Bone marrow smear · brightfield, 40× oil-immersion objective.
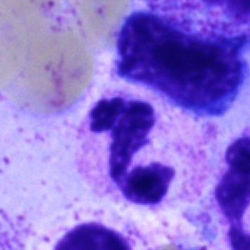
Q: Identify the cell.
A: It is a polymorphonuclear neutrophil.